Pappenheim-stained. Bone marrow aspirate smear:
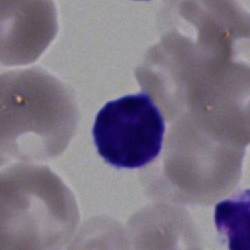
Classification: lymphocyte.